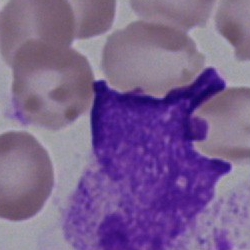
{"cell_type": "artefact"}